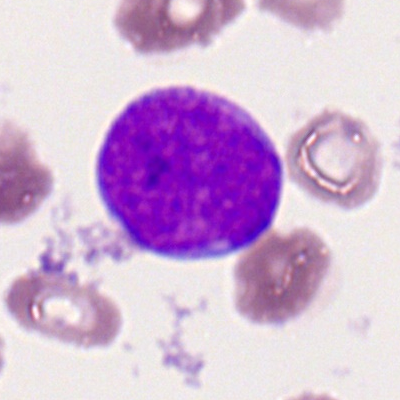

Morphology consistent with a myeloid blast.